250×250 · brightfield, 40× oil-immersion objective · bone marrow aspirate smear — 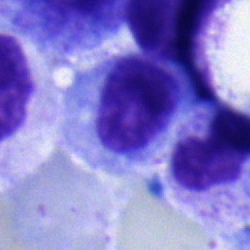
The cell shown is a myelocyte.